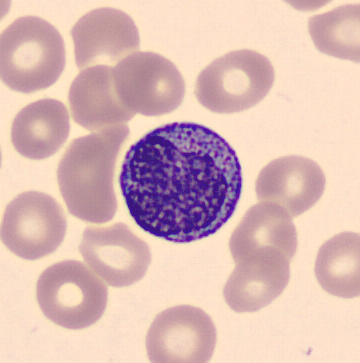

Specimen: peripheral blood film.
Cell: myelocyte.
Lineage: myeloid.